Bone marrow smear · MGG-stained · 250 by 250 pixels.
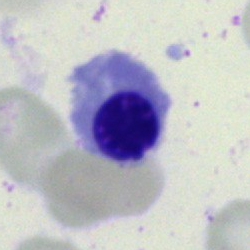Specimen: bone marrow smear.
Morphological class: nucleated red cell.
Lineage: erythroid.